Bone marrow aspirate smear — 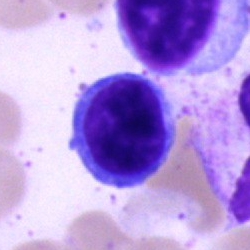Morphological class: lymphocyte.